Bone marrow aspirate smear.
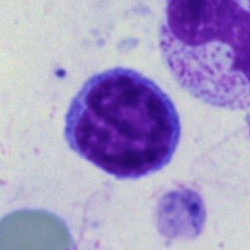
Q: What is the morphological classification of this cell?
A: Lymphocyte.